Bone marrow aspirate smear.
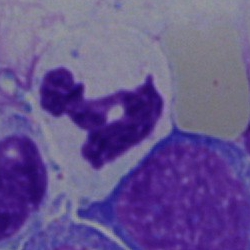

Morphological class: segmented neutrophil.